Bone marrow aspirate smear.
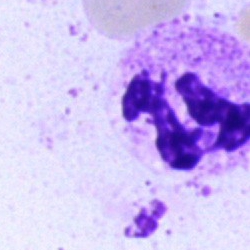

Q: What is the morphological classification of this cell?
A: Polymorphonuclear neutrophil.